40× objective, oil immersion; bone marrow aspirate smear; 250×250: 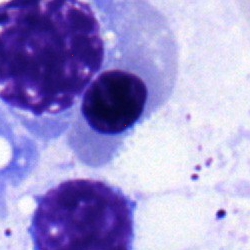Cell = nucleated red blood cell.